40× oil immersion · MGG-stained · bone marrow aspirate smear: 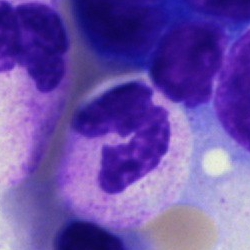
Morphology consistent with a segmented neutrophil.